Peripheral blood smear:
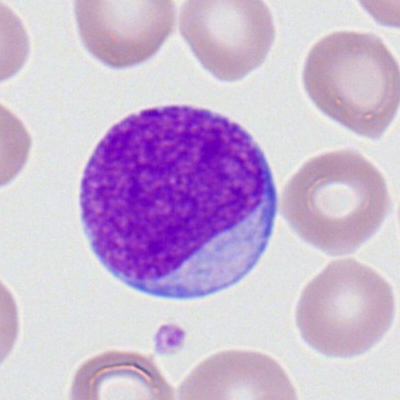Cell: myeloid blast.